Bone marrow aspirate smear: 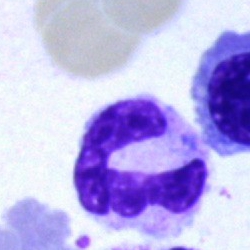 This is a segmented neutrophil.